Cell of interest centered in the field; bone marrow smear — 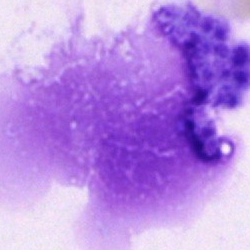 The classification is lymphocyte.